Field centered on one cell. Bone marrow smear. Image size 250×250:
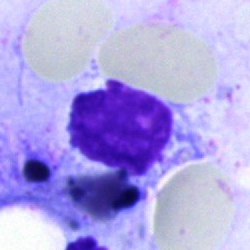 Classification — artifact.